Bone marrow aspirate smear
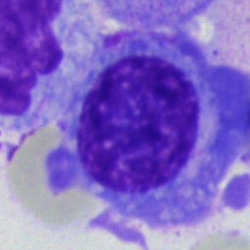{"cell_type": "plasma cell", "lineage": "lymphoid"}